Bone marrow smear · Pappenheim-stained — 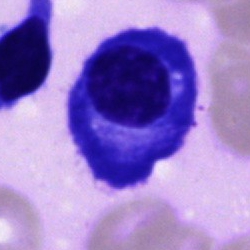
Classification — plasma cell.